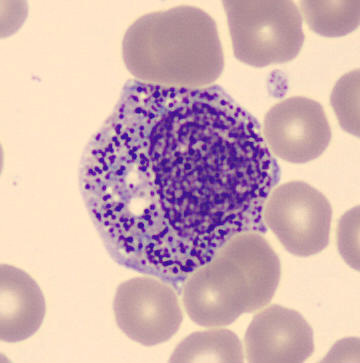

Cell at the center identified as a progranulocyte.

Single-cell crop · peripheral blood smear.